250×250 · bone marrow aspirate smear.
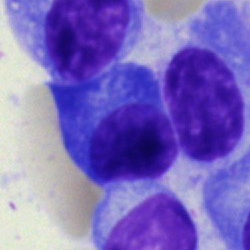

Morphology → plasmacyte.